Bone marrow smear — 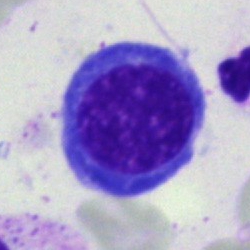 {"cell_type": "normoblast", "lineage": "erythroid"}